May-Grünwald-Giemsa stain · 40× objective, oil immersion · bone marrow smear: 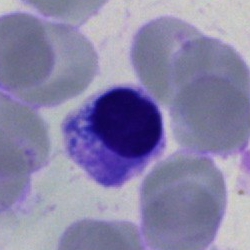

Erythroblast.